Bone marrow smear
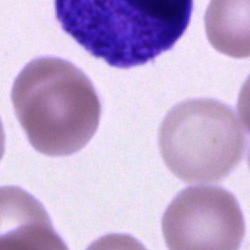

Morphology — unidentifiable cell.